Bone marrow smear; image size 250×250; 40× objective, oil immersion: 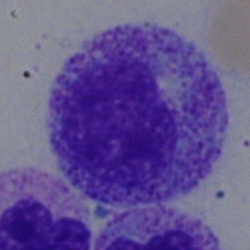

Impression → myelocyte.